Bone marrow aspirate smear; Pappenheim-stained.
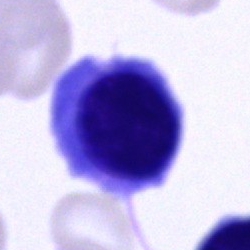Cell: unidentifiable cell.